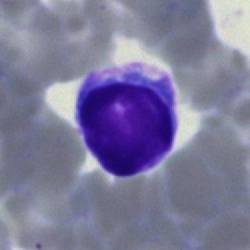

Showing a lymphocyte.